Bone marrow smear:
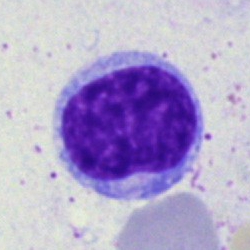
Specimen: bone marrow smear.
Cell: lymphocyte.
Lineage: lymphoid.